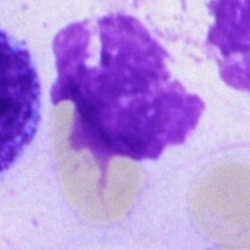

The cell shown is an artefact.